Bone marrow smear. Image size 250×250. Brightfield, 40× oil-immersion objective:
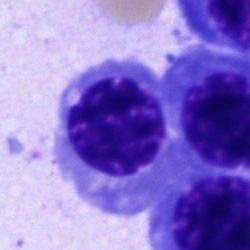

Morphology — nucleated red cell.